Bone marrow aspirate smear · cropped around one cell · 250×250 px:
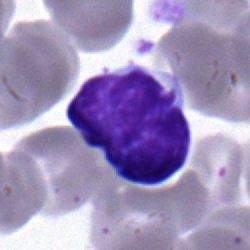

Specimen: bone marrow aspirate smear.
Morphological class: lymphocyte.
Lineage: lymphoid.